Peripheral blood smear: 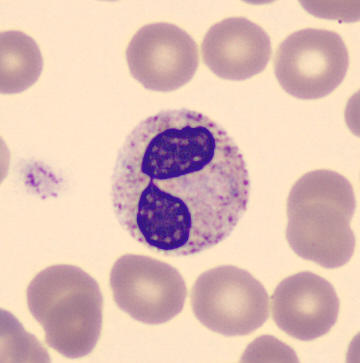

The cell shown is a polymorphonuclear neutrophil.